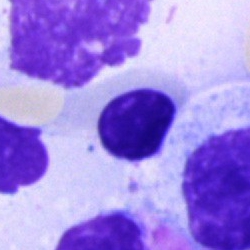 A normoblast on a bone marrow smear.